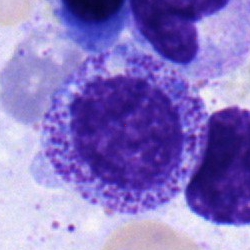

Morphology → myelocyte.